Bone marrow smear: 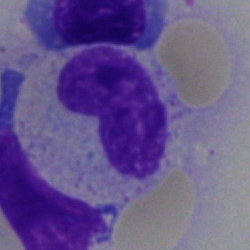Classification — band-form neutrophil.